Bone marrow aspirate smear:
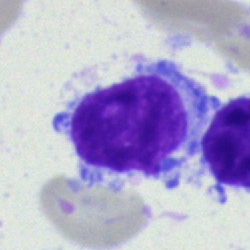The cell shown is a lymphocyte.